Pappenheim-stained · bone marrow aspirate smear.
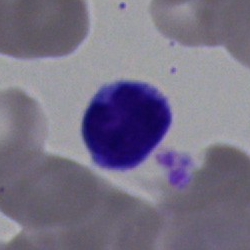

Q: Identify the cell.
A: This is a lymphocyte.